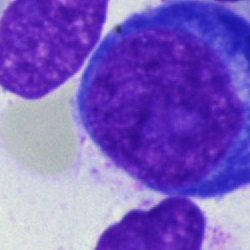This is a pronormoblast.